250×250. Bone marrow aspirate smear:
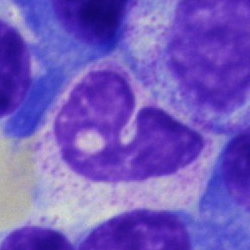Showing a neutrophil (band).